Bone marrow aspirate smear. Cell of interest centered in the field.
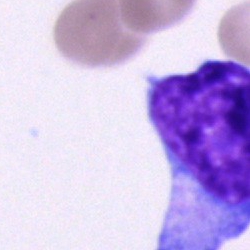
Q: What type of cell is this?
A: This is a blast.